Bone marrow aspirate smear — 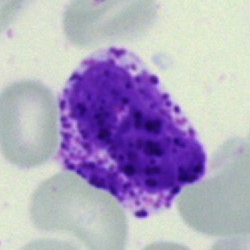

This is a basophilic granulocyte.